Image size 250×250. MGG-stained. Bone marrow aspirate smear:
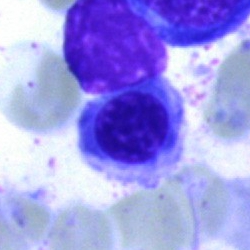
Impression → nucleated red cell.